Image size 250×250; bone marrow smear; brightfield, 40× oil-immersion objective:
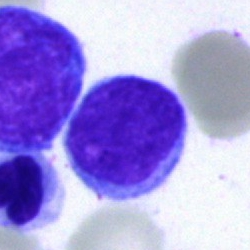

Cell type: lymphocyte.